Bone marrow smear:
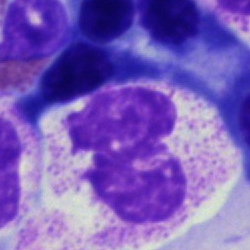

Classification — polymorphonuclear neutrophil.